May-Grünwald-Giemsa/Pappenheim stain. Bone marrow aspirate smear. Image size 250×250
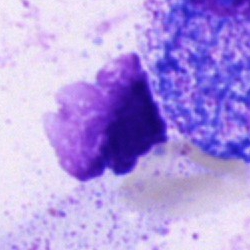 Q: What is shown here?
A: An artifact.